Bone marrow aspirate smear — 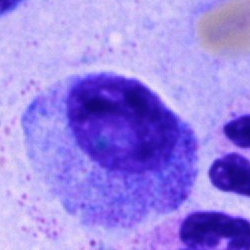 Q: What cell is this?
A: This is a progranulocyte.